Bone marrow aspirate smear.
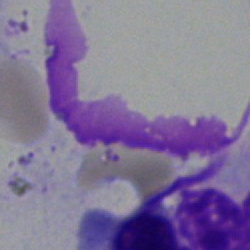 An artifact.